Bone marrow aspirate smear:
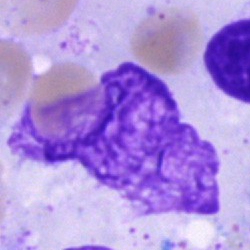
The cell is artefact.